Bone marrow smear — 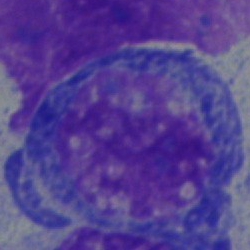The cell shown is a blast.